250 by 250 pixels. 40× oil immersion. Bone marrow aspirate smear: 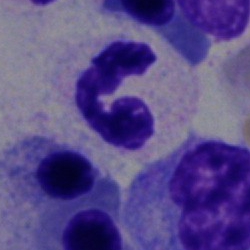

Q: What is the morphological classification of this cell?
A: This is a polymorphonuclear neutrophil.